Cell of interest centered in the field · brightfield, 40× oil-immersion objective · bone marrow aspirate smear: 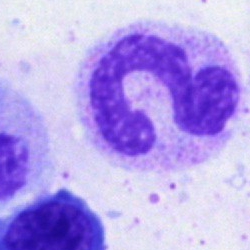
Cell type = polymorphonuclear neutrophil.